40× oil immersion · bone marrow aspirate smear · field centered on one cell — 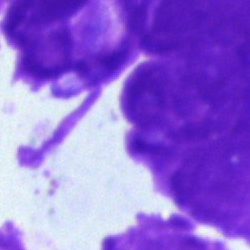 An artefact.